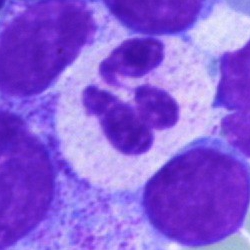

Morphological class = segmented neutrophil.